250×250; 40× objective, oil immersion; bone marrow aspirate smear
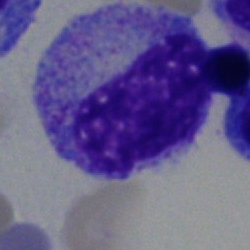
Q: What is shown here?
A: Metamyelocyte.